Bone marrow aspirate smear
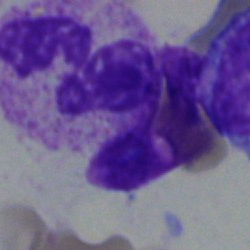 Polymorphonuclear neutrophil.